40× objective, oil immersion. Image size 250×250. Bone marrow smear:
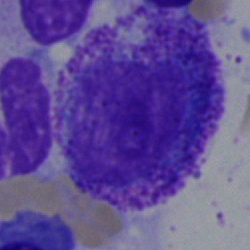
Classification — myelocyte.